Image size 250×250; bone marrow smear; 40× oil immersion.
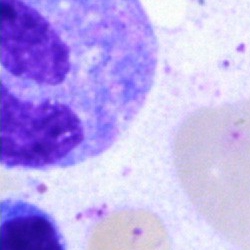

Showing a monocyte.